250 by 250 pixels · bone marrow aspirate smear:
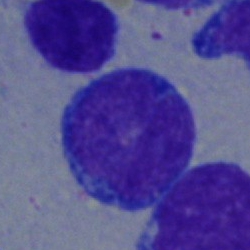

Cell at the center identified as a blast.